Bone marrow aspirate smear · 40× oil immersion · cell of interest centered in the field:
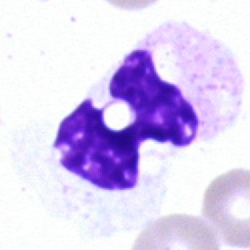

Cell at the center identified as a neutrophil (segmented).